Bone marrow aspirate smear. May-Grünwald-Giemsa/Pappenheim stain.
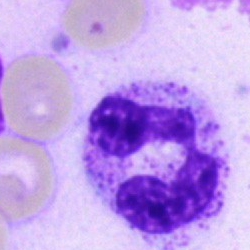

Morphological class = segmented neutrophil.